Bone marrow smear; May-Grünwald-Giemsa stain: 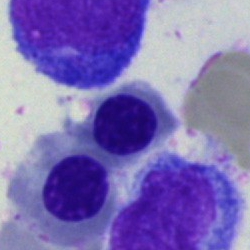
Specimen: bone marrow smear.
Morphological class: normoblast.
Lineage: erythroid.